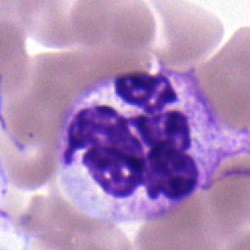 Cell at the center identified as a segmented neutrophil.